Field centered on one cell · bone marrow aspirate smear.
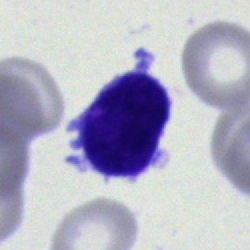 A blast cell.